Bone marrow aspirate smear · 250 by 250 pixels
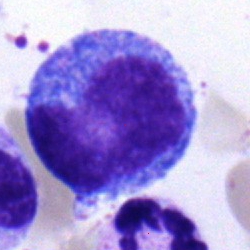Morphological class — progranulocyte.